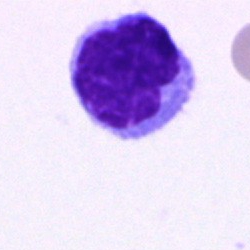

Bone marrow smear showing a lymphocyte.